Bone marrow aspirate smear.
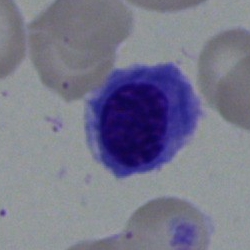
This is an erythroblast.